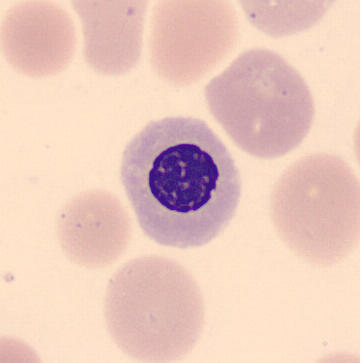
Specimen: peripheral blood smear.
Cell: erythroblast.